Bone marrow smear: 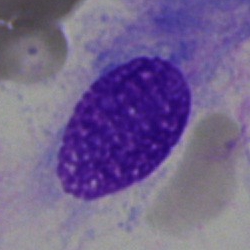

Cell type = artefact.